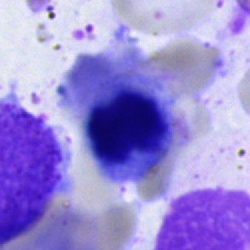

Cell — nucleated red cell.